40× objective, oil immersion. Bone marrow aspirate smear.
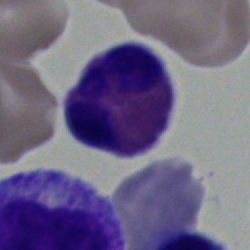Morphology → eosinophilic granulocyte.